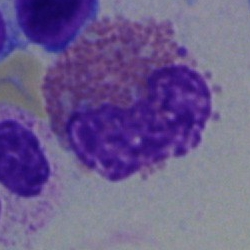 Cell: eosinophilic granulocyte.